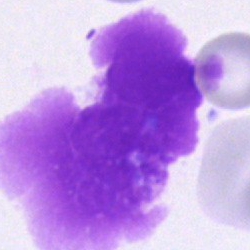Impression — artefact.